Bone marrow smear. MGG-stained: 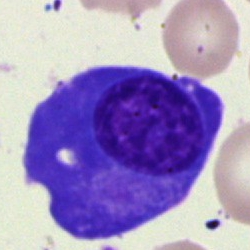 This is a plasma cell.